Bone marrow smear: 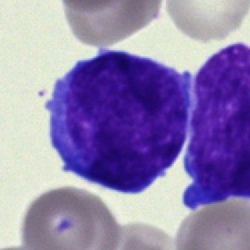The morphological class is blast.